Bone marrow aspirate smear · 40× oil immersion.
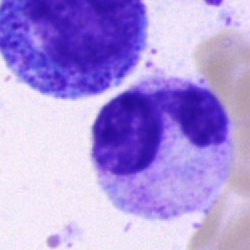A neutrophil (segmented).